Imaged on a CellaVision DM96 analyser. Peripheral blood smear
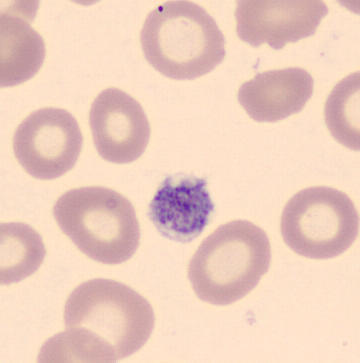

Specimen: peripheral blood film.
Morphological class: platelet.